Bone marrow smear — 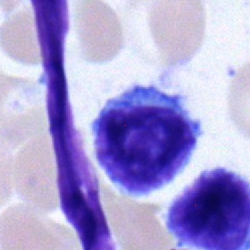 The cell shown is a lymphocyte.